250×250; single-cell crop; bone marrow aspirate smear.
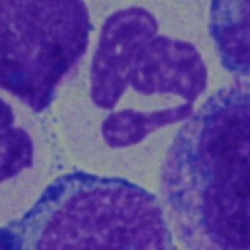

Morphological class: polymorphonuclear neutrophil.